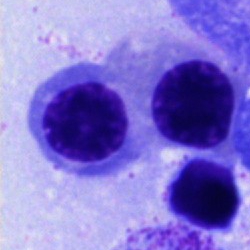
The cell shown is a normoblast.